Peripheral blood film · single-cell crop
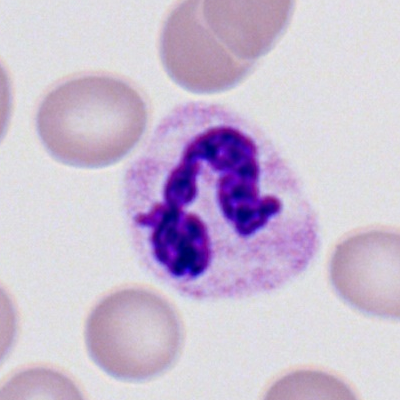

A segmented neutrophil.